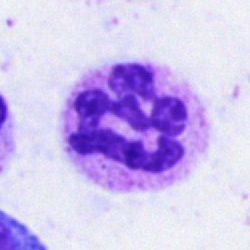

Bone marrow aspirate smear, cell at the center — neutrophil (segmented).